Bone marrow smear.
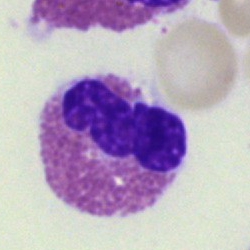

Morphology consistent with an eosinophilic granulocyte.